Bone marrow aspirate smear.
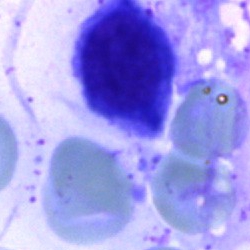

Cell type: unidentifiable cell.